Bone marrow smear — 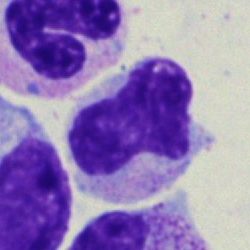 Morphology consistent with a metamyelocyte.